Bone marrow aspirate smear:
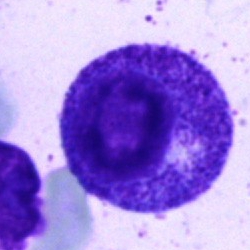Cell at the center identified as a progranulocyte.